Bone marrow smear — 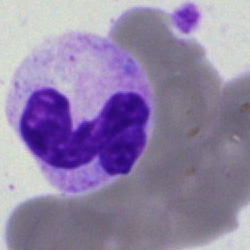Cell at the center identified as a neutrophil (segmented).